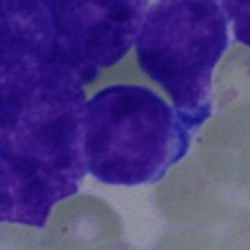
Cell type — blast.